Bone marrow aspirate smear — 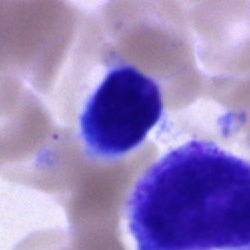 Unidentifiable cell.